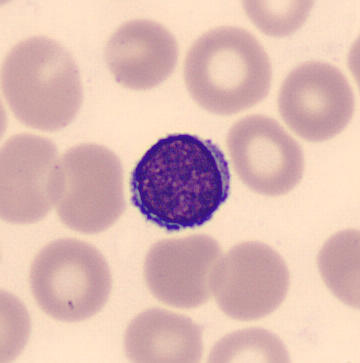
Specimen: peripheral blood film.
Classification: lymphocyte.
Lineage: lymphoid.
Image: Image size 360×363. CellaVision DM96 digital cell image.